Bone marrow aspirate smear
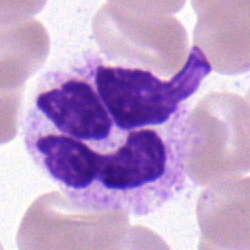
Specimen: bone marrow aspirate smear.
Classification: segmented neutrophil.